Pappenheim-stained · cropped around one cell · bone marrow smear: 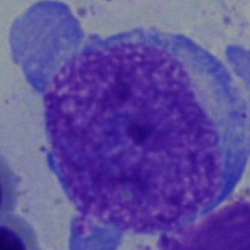Blast.